Bone marrow aspirate smear
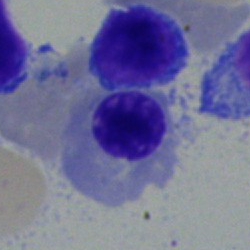Q: What cell is this?
A: Normoblast.